Bone marrow smear. Single-cell crop: 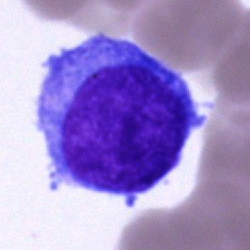

Showing a blast.